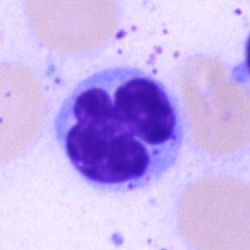
Specimen: bone marrow aspirate smear.
Morphological class: lymphocyte.
Lineage: lymphoid.